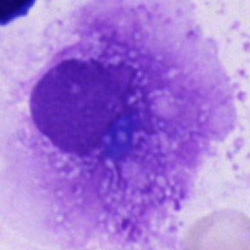Cell: artefact.